Bone marrow smear. Image size 250×250.
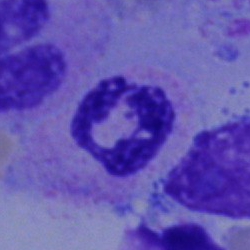

Classification: polymorphonuclear neutrophil.